Bone marrow smear — 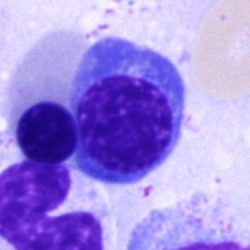Cell — normoblast.